Bone marrow smear. Single-cell crop.
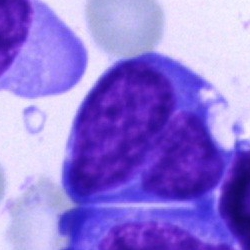
Classification: blast.